May-Grünwald-Giemsa/Pappenheim stain. Bone marrow smear — 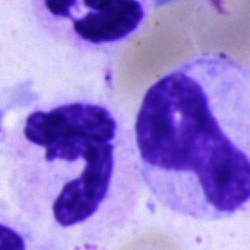 Morphology → segmented neutrophil.